Bone marrow smear. MGG-stained: 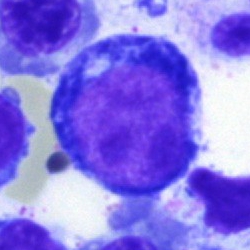
Q: Identify the cell.
A: Proerythroblast.